Pappenheim-stained; cropped around one cell; bone marrow aspirate smear
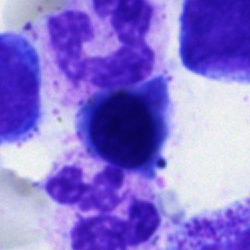
Morphology → normoblast.